Bone marrow smear.
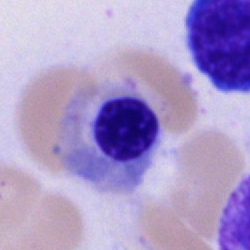Morphology → nucleated red blood cell.